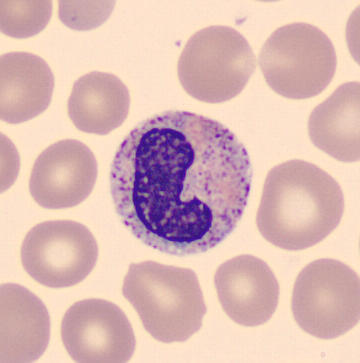 Q: What cell is this?
A: A band neutrophil.